Brightfield microscopy, 40× oil immersion · bone marrow smear.
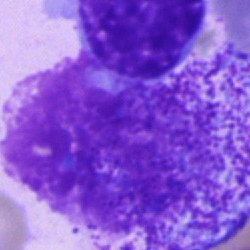
A promyelocyte.